Bone marrow aspirate smear: 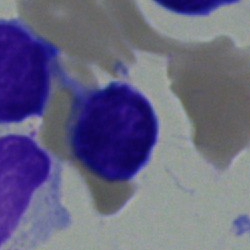

Cell type — lymphocyte.